Bone marrow smear.
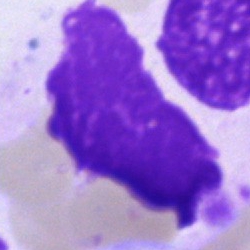Artifact.